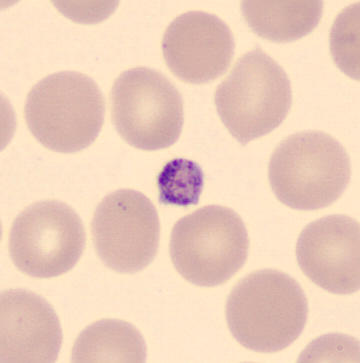 Peripheral blood smear showing a platelet (thrombocyte).